Bone marrow aspirate smear
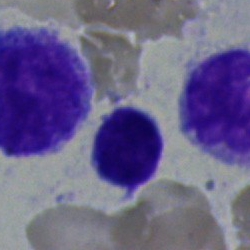

Morphology consistent with a lymphocyte.